Bone marrow smear · cropped around one cell — 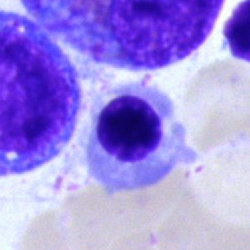A nucleated red cell.